Bone marrow smear. Field centered on one cell. May-Grünwald-Giemsa stain: 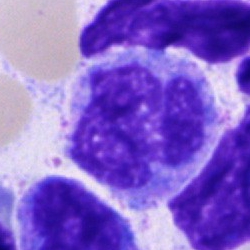

The cell shown is a monocyte.